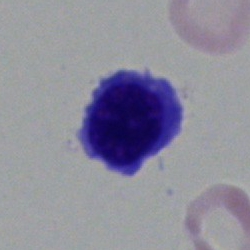 Showing a nucleated red blood cell.